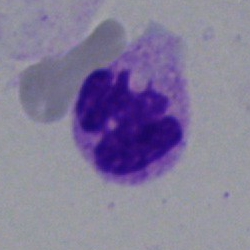

A polymorphonuclear neutrophil.